Bone marrow aspirate smear · May-Grünwald-Giemsa/Pappenheim stain:
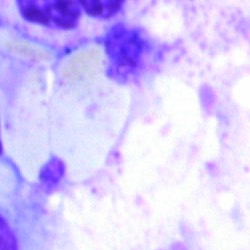
Artefact.